Peripheral blood film — 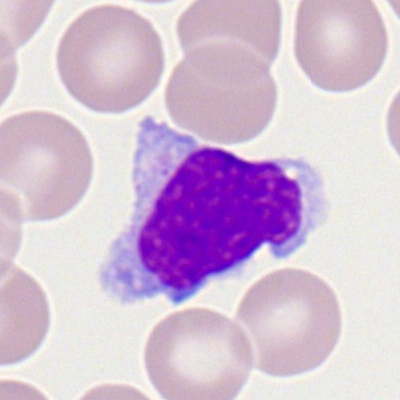 The classification is lymphocyte.